Bone marrow smear
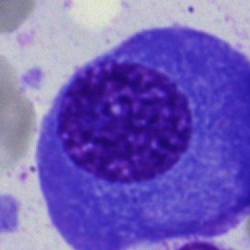 {"cell_type": "plasma cell", "lineage": "lymphoid"}